250×250. Bone marrow aspirate smear.
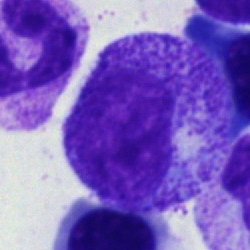 Q: Identify the cell.
A: Progranulocyte.